Image size 250×250; bone marrow smear — 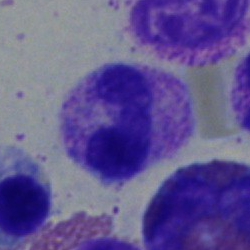{"cell_type": "band neutrophil", "lineage": "myeloid"}